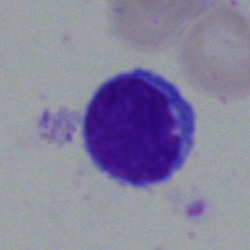
Morphology → lymphocyte.